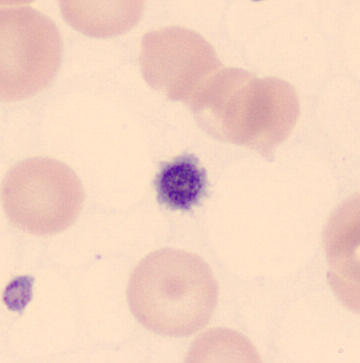A platelet (thrombocyte) on a peripheral blood smear.